MGG-stained · bone marrow aspirate smear · 250×250 px — 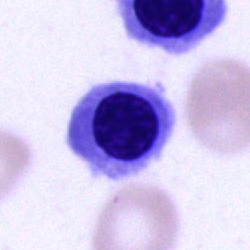

Morphology — nucleated red cell.